Bone marrow smear.
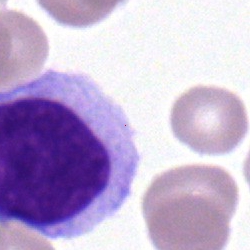
Classification: lymphocyte.